Bone marrow smear; image size 250×250; 40× objective, oil immersion: 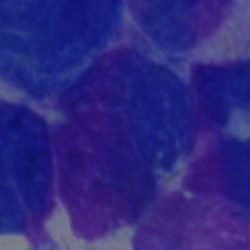

Morphological class: artefact.